Peripheral blood smear:
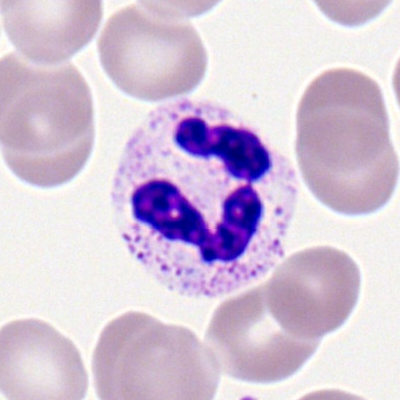

Showing a neutrophil (segmented).